Bone marrow smear · 250×250 px · MGG-stained: 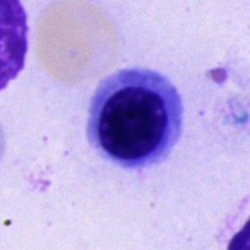Morphology consistent with a nucleated red cell.